Bone marrow smear.
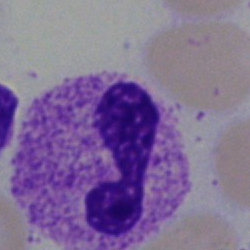
Specimen: bone marrow aspirate smear.
Cell: neutrophil (segmented).